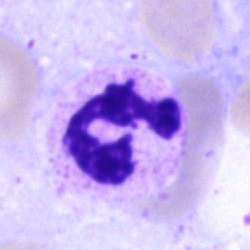 Morphology — neutrophil (segmented).